Bone marrow aspirate smear; brightfield microscopy, 40× oil immersion
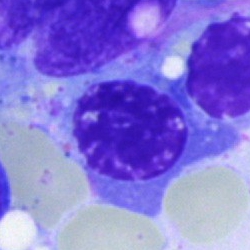

Morphology — nucleated red cell.